Bone marrow aspirate smear — 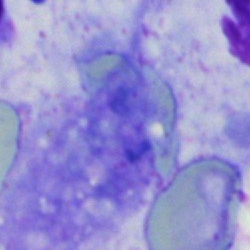 Q: What is shown here?
A: Artefact.